Peripheral blood film — 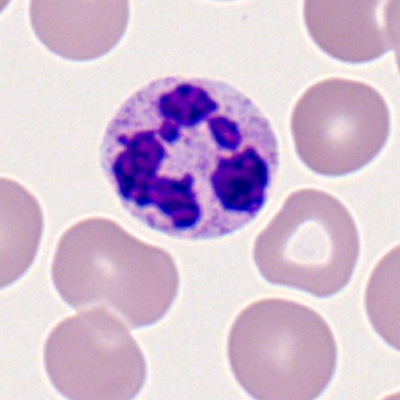 The cell type is polymorphonuclear neutrophil.